Cell of interest centered in the field; peripheral blood smear.
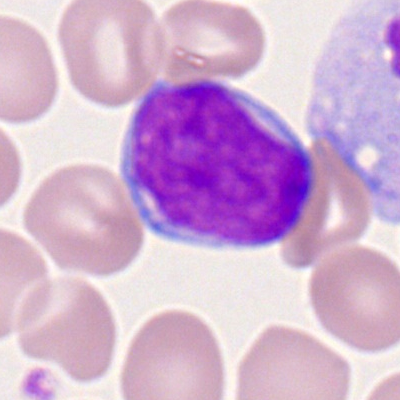

Q: What cell is this?
A: A myeloblast.